MGG-stained; bone marrow aspirate smear; 40× objective, oil immersion
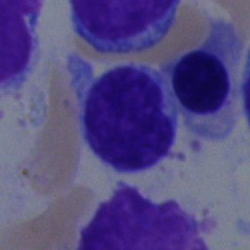

This is a lymphocyte.